Peripheral blood smear.
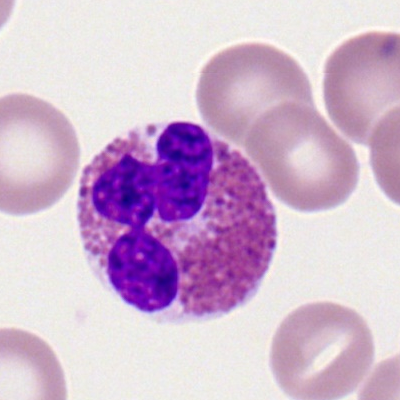An eosinophil.